Bone marrow aspirate smear · MGG-stained.
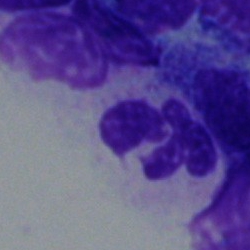 Q: Identify the cell.
A: Polymorphonuclear neutrophil.